Peripheral blood smear:
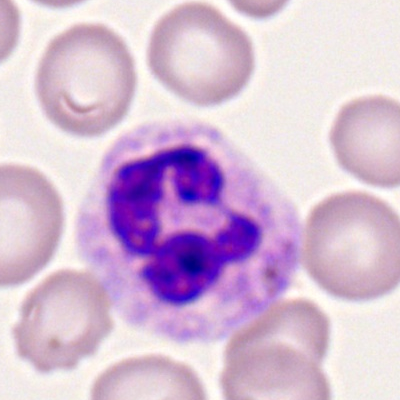Q: Identify the cell.
A: Neutrophil (segmented).